Bone marrow smear · cropped around one cell — 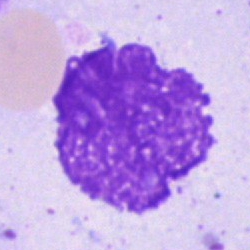
Impression → artifact.